Bone marrow smear · 250×250 px: 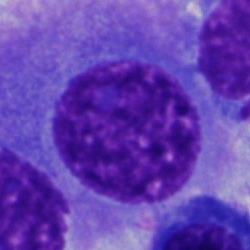 The cell is artifact.